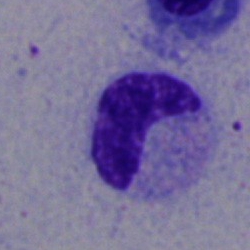 Single-cell crop from a bone marrow smear: neutrophil (band).